Bone marrow smear
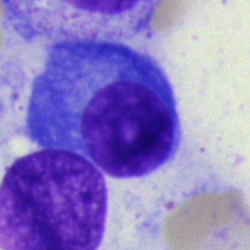 Impression — plasma cell.